Bone marrow aspirate smear
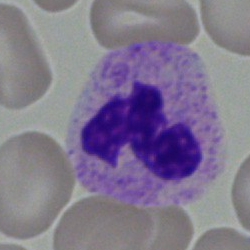Specimen: bone marrow aspirate smear.
Cell: segmented neutrophil.
Lineage: myeloid.